250×250 px; bone marrow aspirate smear.
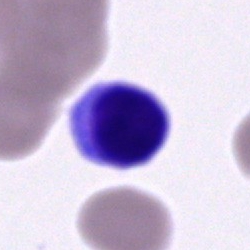 Q: What cell is this?
A: It is an unidentifiable cell.